Bone marrow smear · MGG-stained · field centered on one cell: 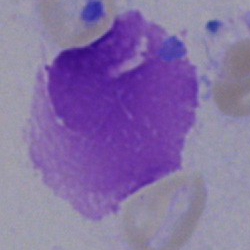Q: What is shown here?
A: Artifact.